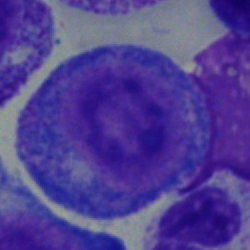

Cell type = promyelocyte.